Bone marrow smear:
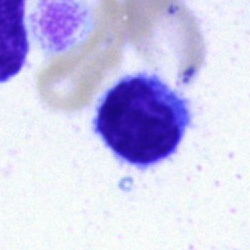
Q: Identify the cell.
A: This is a lymphocyte.